Peripheral blood smear.
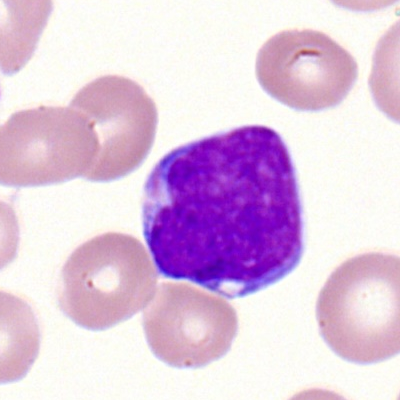
Specimen: peripheral blood smear.
Cell: myeloblast.